Bone marrow smear.
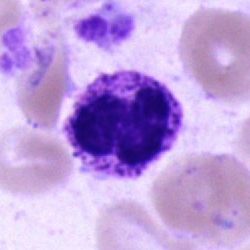
Specimen: bone marrow aspirate smear.
Classification: polymorphonuclear neutrophil.
Lineage: myeloid.